Bone marrow smear — 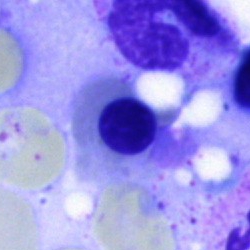
A nucleated red blood cell.